Bone marrow smear.
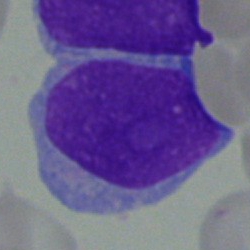Impression — blast cell.